Bone marrow smear — 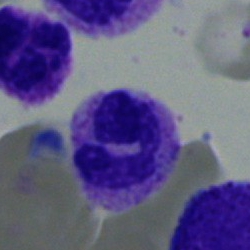 {"cell_type": "polymorphonuclear neutrophil"}